Pappenheim-stained; 40× oil immersion; bone marrow aspirate smear — 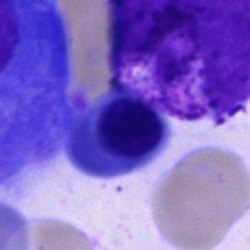 Erythroblast.